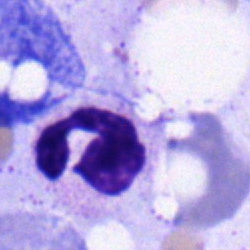
Q: What is shown here?
A: It is a segmented neutrophil.